Bone marrow aspirate smear
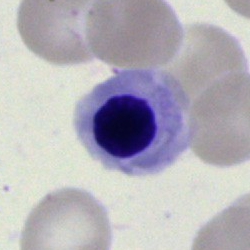Cell = nucleated red blood cell.